250×250. Bone marrow smear.
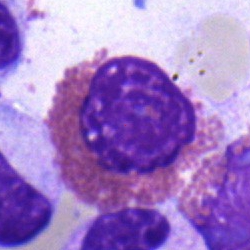This is an eosinophil.